Peripheral blood film:
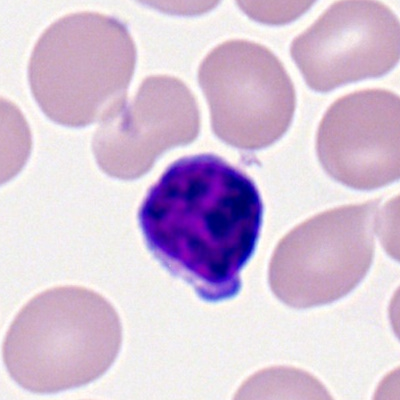

A lymphocyte.